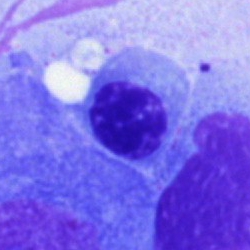

The morphological class is normoblast.